Peripheral blood film · brightfield, 100× oil-immersion objective · cropped around one cell — 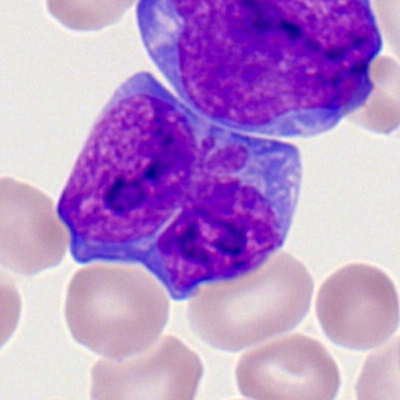 Specimen: peripheral blood smear.
Classification: myeloblast.
Lineage: myeloid.